Peripheral blood film — 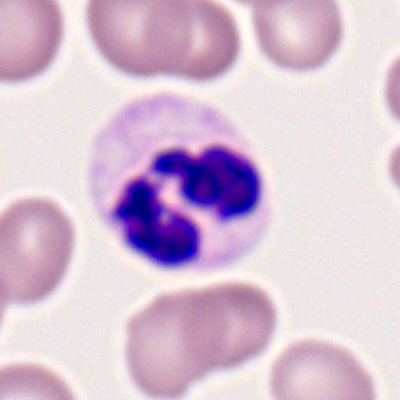

Segmented neutrophil.